250×250. Single-cell crop. Bone marrow smear — 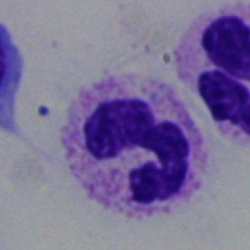 Q: What cell is this?
A: It is a lymphocyte.